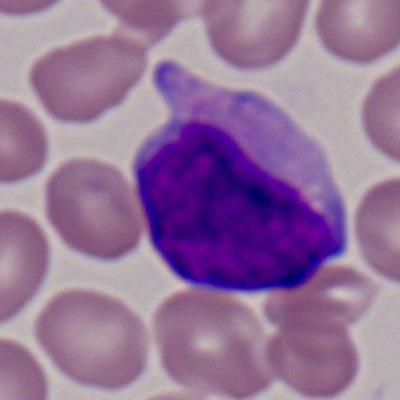Peripheral blood film, cell at the center — myeloid blast.